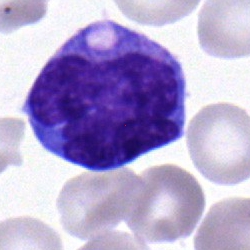Cell type = monocyte.